Field centered on one cell · bone marrow aspirate smear:
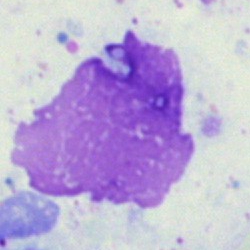
Specimen: bone marrow aspirate smear.
Cell type: artifact.